40× oil immersion. Bone marrow smear — 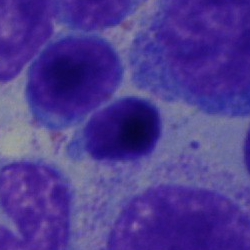

Lymphocyte.